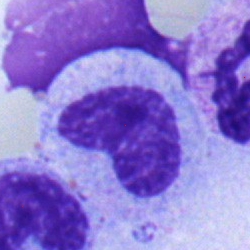 Bone marrow smear showing a metamyelocyte.